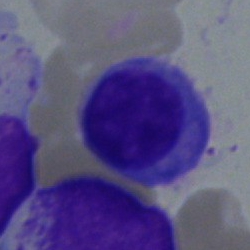

Bone marrow aspirate smear, cell at the center — plasma cell.